Bone marrow smear · 40× oil immersion: 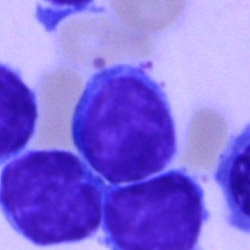 Lymphocyte.